Bone marrow smear. Cropped around one cell. May-Grünwald-Giemsa stain: 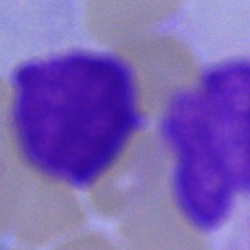

Cell type: artefact.